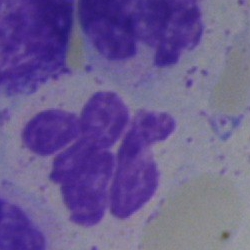Cell = artifact.